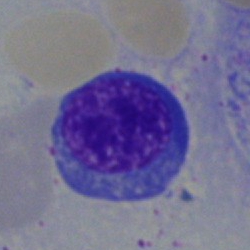 Specimen: bone marrow smear.
Morphological class: erythroblast.